Bone marrow aspirate smear.
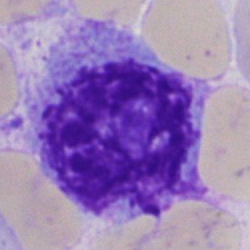

Q: What is shown here?
A: It is an artefact.